Bone marrow aspirate smear. 40× objective, oil immersion:
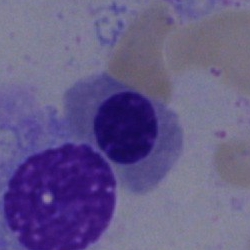Morphology consistent with a normoblast.